Bone marrow smear. Cell of interest centered in the field:
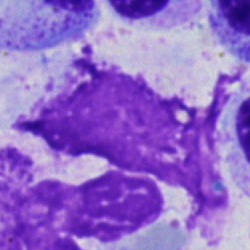

Cell type: artifact.